Bone marrow aspirate smear: 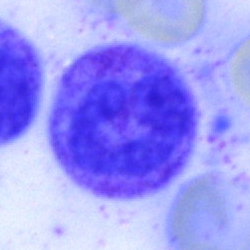

Cell — neutrophil (segmented).